Romanowsky-type stain; peripheral blood film: 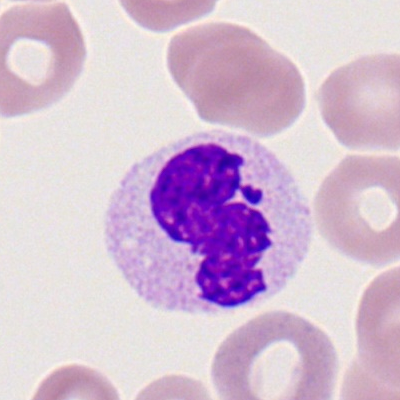 Specimen: peripheral blood film.
Classification: segmented neutrophil.
Lineage: myeloid.